Bone marrow smear: 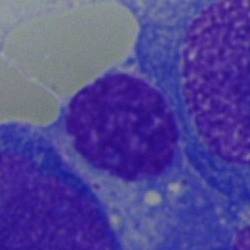 Specimen: bone marrow aspirate smear.
Cell type: plasma cell.
Lineage: lymphoid.